Peripheral blood smear.
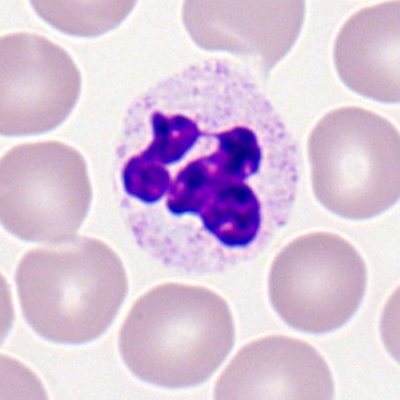Morphological class = polymorphonuclear neutrophil.